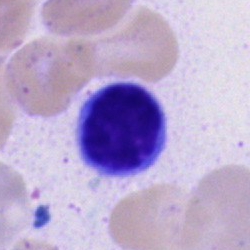 Cell — lymphocyte.